Bone marrow aspirate smear: 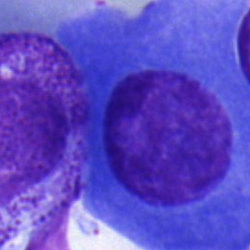
Q: What cell is this?
A: It is a plasma cell.